Bone marrow smear.
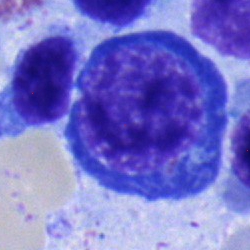

Morphological class = nucleated red blood cell.